250 by 250 pixels; bone marrow smear
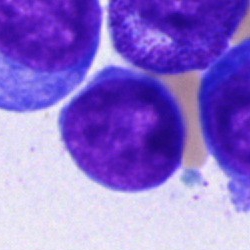 Q: What is shown here?
A: Lymphocyte.